Bone marrow smear · 250 by 250 pixels.
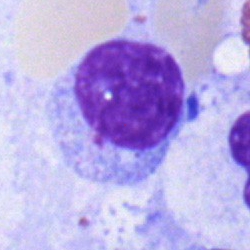
Lymphocyte.